Bone marrow aspirate smear.
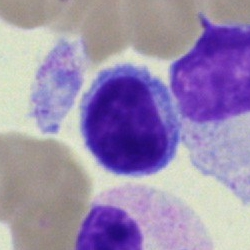 Cell type = lymphocyte.